Bone marrow smear
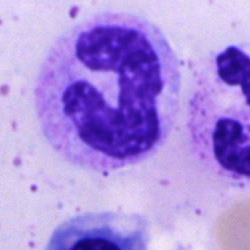 Q: What is the morphological classification of this cell?
A: This is a band neutrophil.